May-Grünwald-Giemsa stain. Bone marrow smear
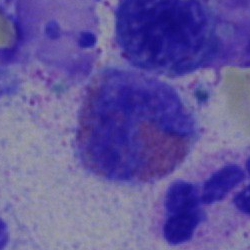 Eosinophilic granulocyte.